250×250 px · bone marrow smear:
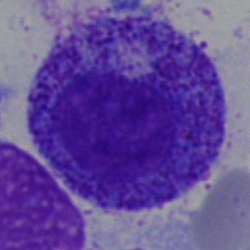 Showing a promyelocyte.